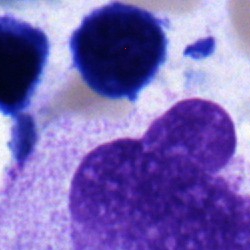 Impression → lymphocyte.